Bone marrow aspirate smear.
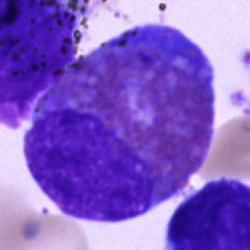
An eosinophil.